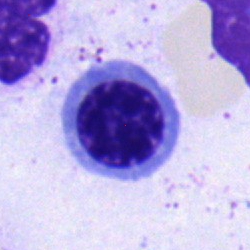This is a normoblast.